Image size 250×250; brightfield, 40× oil-immersion objective; bone marrow smear:
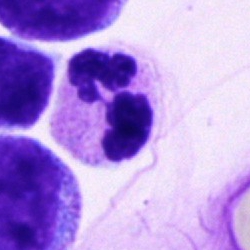 Morphology consistent with a polymorphonuclear neutrophil.